Bone marrow smear. Brightfield microscopy, 40× oil immersion. Cell of interest centered in the field.
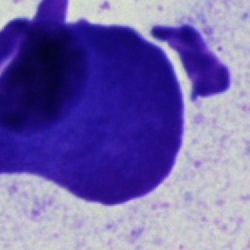Morphology consistent with a plasma cell.